Image size 250×250. Bone marrow aspirate smear. May-Grünwald-Giemsa/Pappenheim stain — 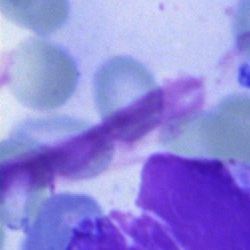

This is an artefact.